Bone marrow smear:
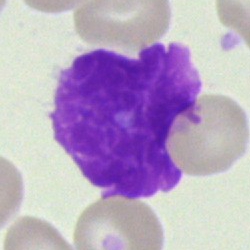
Morphology → artefact.